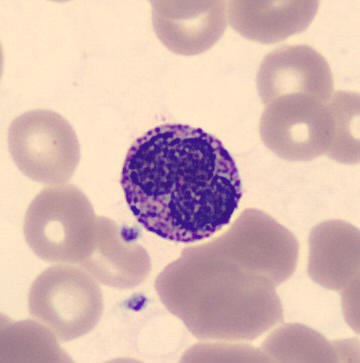Image: 360×363; peripheral blood film; imaged on a CellaVision DM96 analyser.

The cell is basophilic granulocyte.